Bone marrow smear.
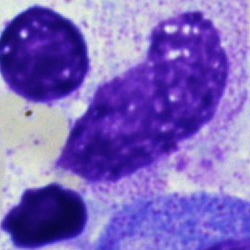Classification: artefact.